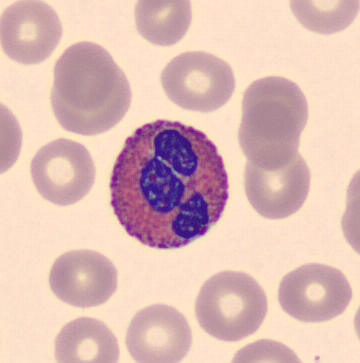
Cell = eosinophil.